Bone marrow aspirate smear.
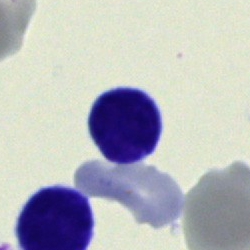Cell at the center identified as a lymphocyte.